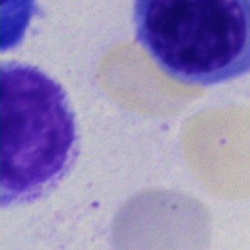

Q: What is shown here?
A: Unidentifiable cell.